Bone marrow aspirate smear; May-Grünwald-Giemsa stain: 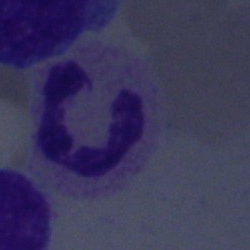Morphology → segmented neutrophil.